Cell of interest centered in the field · bone marrow aspirate smear — 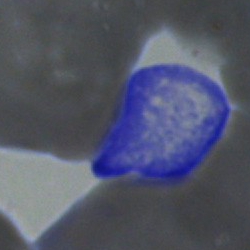
This is an artifact.